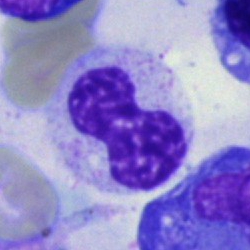 Specimen: bone marrow smear.
Cell type: neutrophil (band).
Lineage: myeloid.